Bone marrow aspirate smear:
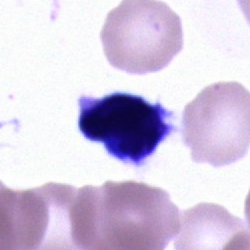 Morphology → unidentifiable cell.